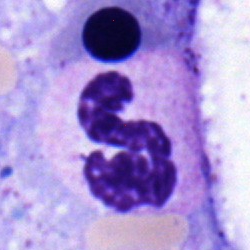 Impression → neutrophil (segmented).